Bone marrow smear — 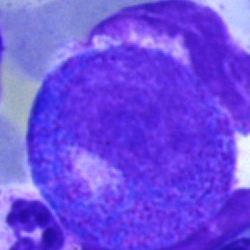
A progranulocyte.